Bone marrow smear · brightfield, 40× oil-immersion objective:
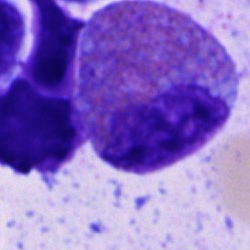Morphology consistent with an eosinophil.